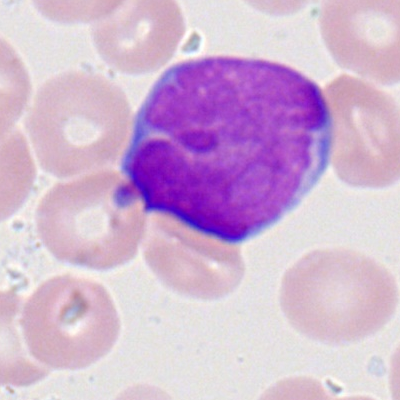Morphology → myeloblast.